Brightfield microscopy, 40× oil immersion. Bone marrow smear — 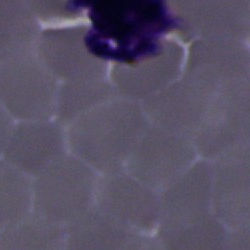Q: What is shown here?
A: It is an artefact.